Bone marrow aspirate smear:
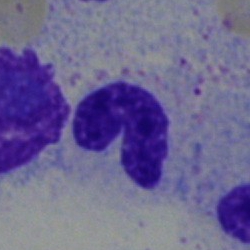

Impression → band neutrophil.